Bone marrow smear
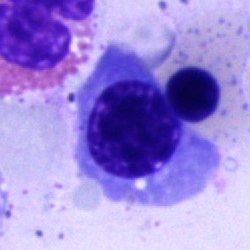 Showing a nucleated red blood cell.